Bone marrow aspirate smear
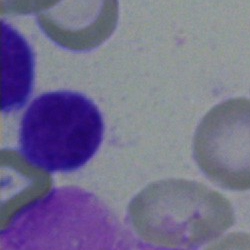
The classification is lymphocyte.